Brightfield, 40× oil-immersion objective; bone marrow aspirate smear:
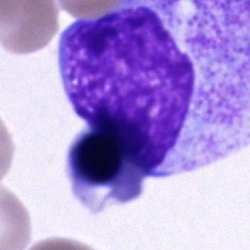

Morphological class: unidentifiable cell.